Bone marrow smear
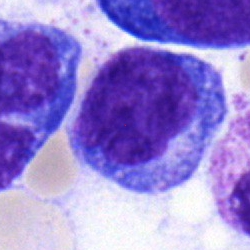
Classification: monocyte.